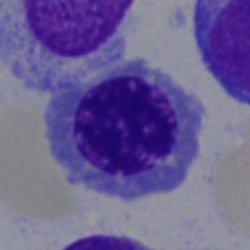
Showing a nucleated red cell.